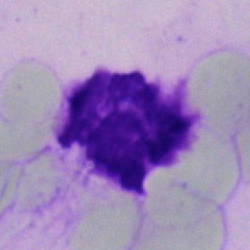

Specimen: bone marrow aspirate smear.
Cell: artifact.